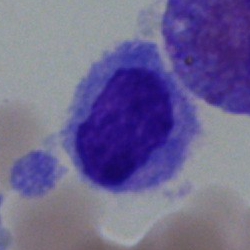Single-cell crop from a bone marrow smear: monocyte.